Bone marrow aspirate smear — 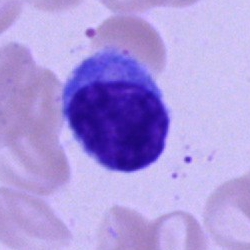

{"cell_type": "lymphocyte"}